Bone marrow smear
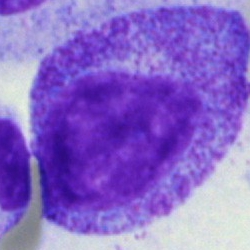Q: Which cell type is shown here?
A: It is a promyelocyte.